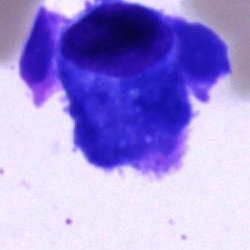 Specimen: bone marrow smear.
Classification: plasmacyte.